Peripheral blood film · cropped around one cell · 400×400 px:
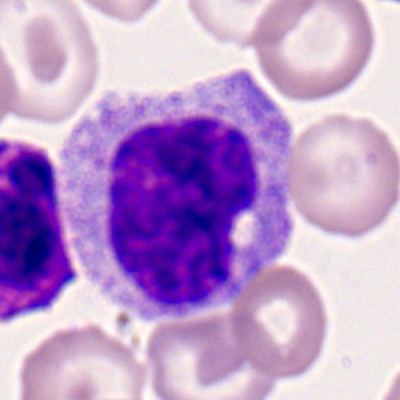 Q: Identify the cell.
A: Monocyte.